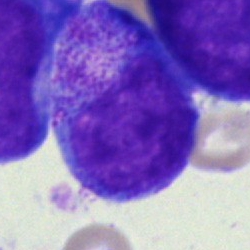 A progranulocyte on a bone marrow smear.